Pappenheim-stained · bone marrow smear · 250×250.
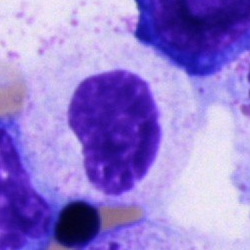 Impression → unidentifiable cell.